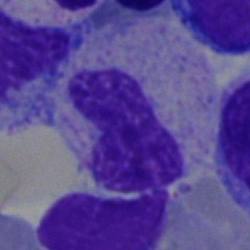
Bone marrow aspirate smear, cell at the center — metamyelocyte.